40× oil immersion · bone marrow aspirate smear · 250×250 px.
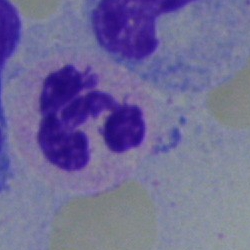

{"cell_type": "polymorphonuclear neutrophil", "lineage": "myeloid"}